Bone marrow smear
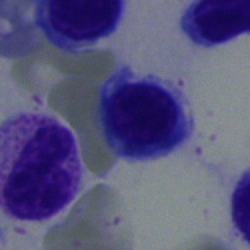

Morphology consistent with a lymphocyte.